Bone marrow aspirate smear; single-cell crop; May-Grünwald-Giemsa/Pappenheim stain — 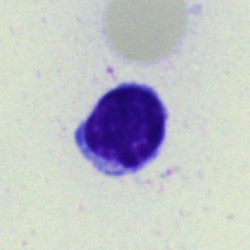Q: What type of cell is this?
A: A lymphocyte.